40× objective, oil immersion. Bone marrow smear
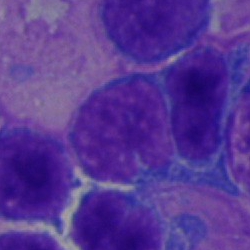

Specimen: bone marrow smear.
Cell: lymphocyte.